Bone marrow smear; May-Grünwald-Giemsa/Pappenheim stain; brightfield microscopy, 40× oil immersion — 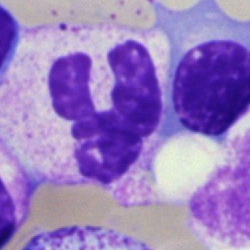 Cell at the center identified as a segmented neutrophil.